Bone marrow smear; 40× oil immersion; Pappenheim-stained — 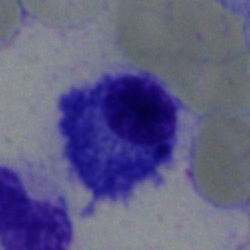 The cell is plasmacyte.